Bone marrow smear. 40× objective, oil immersion. May-Grünwald-Giemsa/Pappenheim stain: 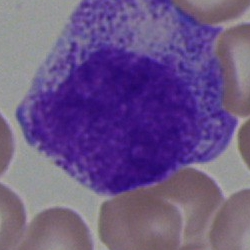

Showing a myelocyte.